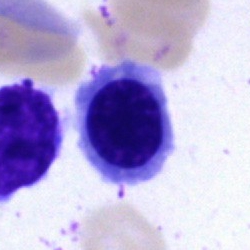 The classification is nucleated red blood cell.